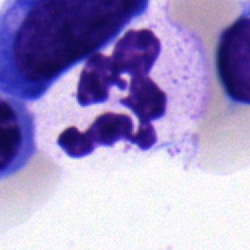Morphology — neutrophil (segmented).